Bone marrow aspirate smear.
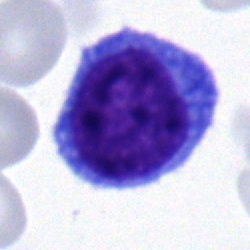Q: What is shown here?
A: This is a lymphocyte.